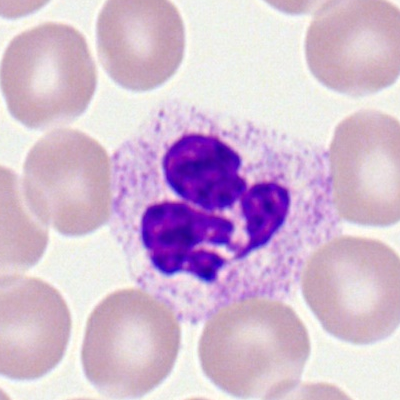

Impression → segmented neutrophil.